Bone marrow smear — 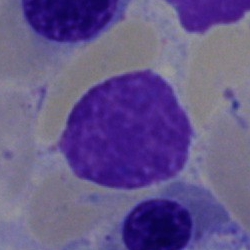Morphological class: artefact.